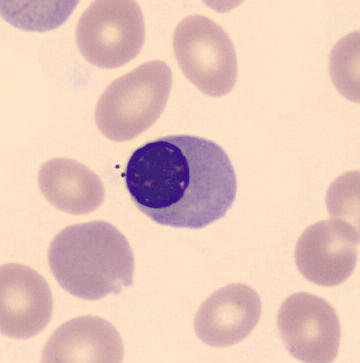 Acquisition: Peripheral blood film.

{"cell_type": "nucleated red cell", "lineage": "erythroid"}